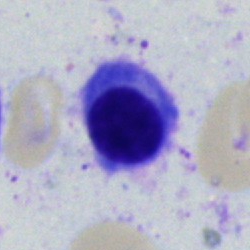
Q: What is the morphological classification of this cell?
A: An erythroblast.